250 by 250 pixels; bone marrow aspirate smear; single-cell crop — 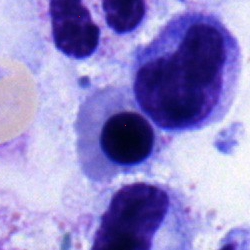Specimen: bone marrow smear.
Cell: erythroblast.
Lineage: erythroid.